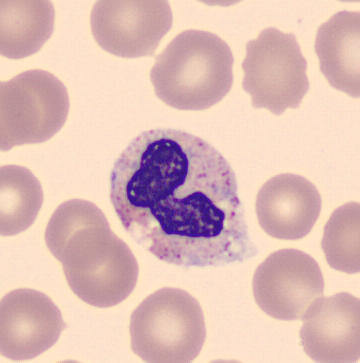
Peripheral blood smear. Morphology → neutrophil (band).